Bone marrow aspirate smear: 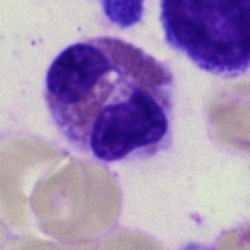An eosinophil.